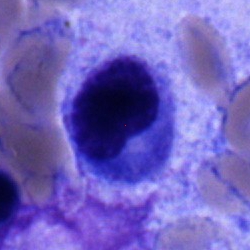Morphology → monocyte.